Bone marrow aspirate smear. Pappenheim-stained:
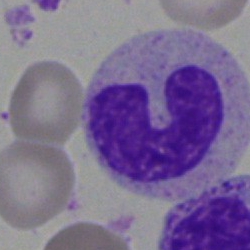Cell type — neutrophil (band).